Bone marrow aspirate smear — 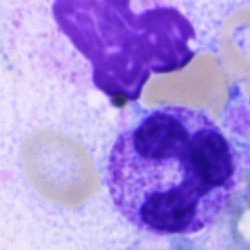 Morphology — segmented neutrophil.